Bone marrow aspirate smear:
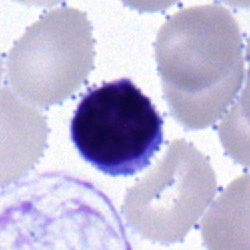

Classification — lymphocyte.